Bone marrow aspirate smear:
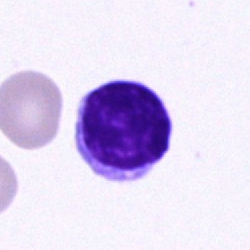Specimen: bone marrow aspirate smear.
Cell type: lymphocyte.
Lineage: lymphoid.